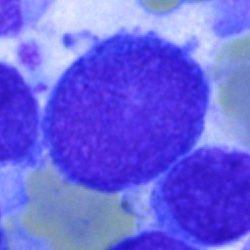 Bone marrow aspirate smear, cell at the center — blast cell.